Bone marrow smear.
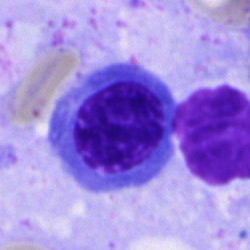

Specimen: bone marrow smear.
Classification: nucleated red cell.